Peripheral blood film:
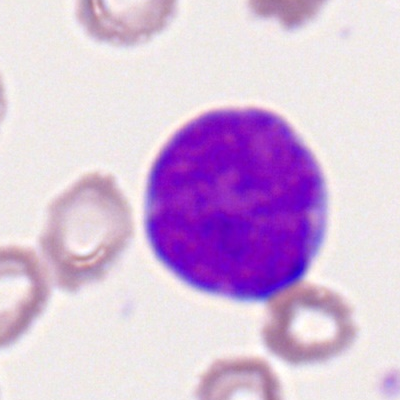Specimen: peripheral blood film.
Classification: myeloid blast.
Lineage: myeloid.